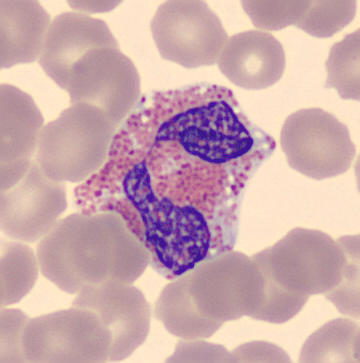Image: May-Grünwald-Giemsa-stained. Peripheral blood smear. Cropped around one cell.

This is an eosinophil.